Bone marrow aspirate smear
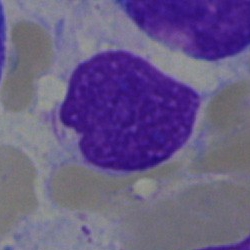

Specimen: bone marrow aspirate smear.
Morphological class: artefact.